Bone marrow aspirate smear.
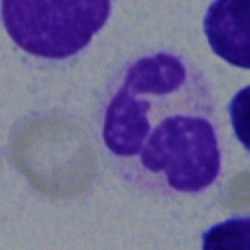 {"cell_type": "polymorphonuclear neutrophil", "lineage": "myeloid"}